250×250; bone marrow aspirate smear:
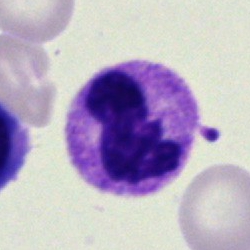

Q: What is the morphological classification of this cell?
A: This is a segmented neutrophil.